Bone marrow aspirate smear · MGG-stained: 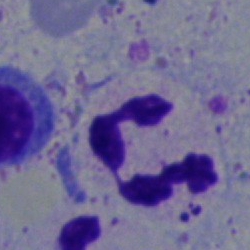
Specimen: bone marrow smear.
Morphological class: segmented neutrophil.